Peripheral blood smear
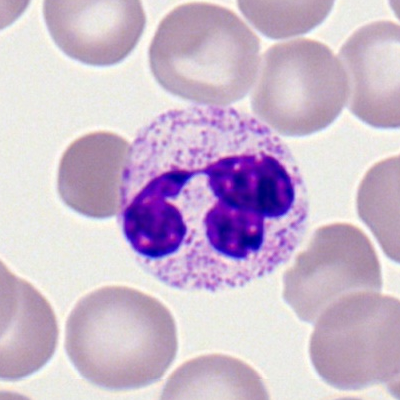Morphology — polymorphonuclear neutrophil.